Peripheral blood film. 100× oil immersion.
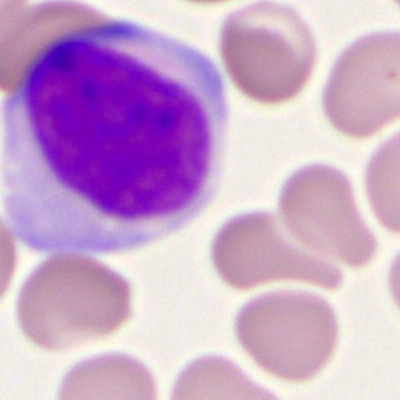

Morphology — myeloid blast.